Bone marrow aspirate smear · single-cell crop · MGG-stained: 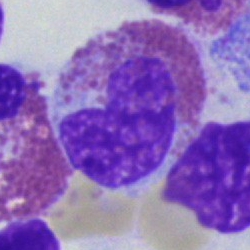

{"cell_type": "eosinophil", "lineage": "myeloid"}